Bone marrow aspirate smear · 250 by 250 pixels · 40× oil immersion — 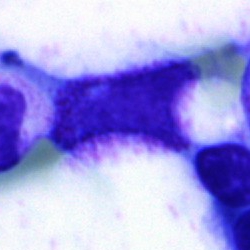
This is an artefact.